Pappenheim-stained. Bone marrow smear. Cell of interest centered in the field:
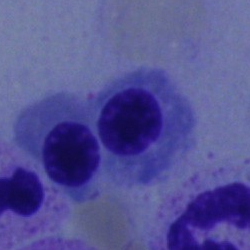
Q: What cell is this?
A: This is an erythroblast.